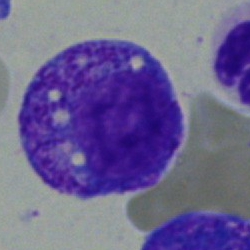{"cell_type": "myelocyte", "lineage": "myeloid"}